Bone marrow aspirate smear · field centered on one cell · Pappenheim-stained.
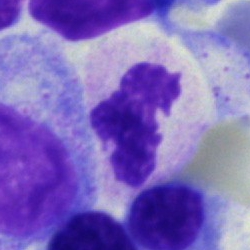
{"cell_type": "segmented neutrophil", "lineage": "myeloid"}